Bone marrow aspirate smear.
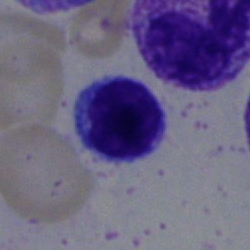

Impression → lymphocyte.